Bone marrow aspirate smear · field centered on one cell.
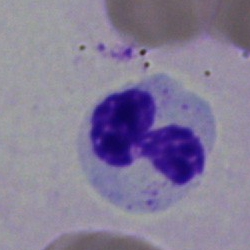
Cell: neutrophil (segmented).